Bone marrow aspirate smear
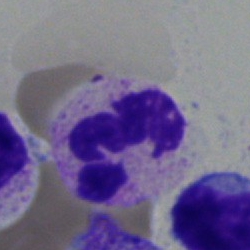

Cell = neutrophil (segmented).